Bone marrow aspirate smear.
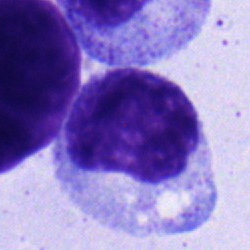Morphology consistent with a myelocyte.